Bone marrow smear
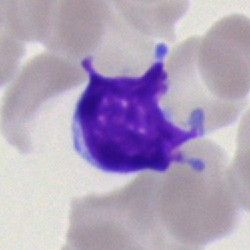

Morphology consistent with a lymphocyte.